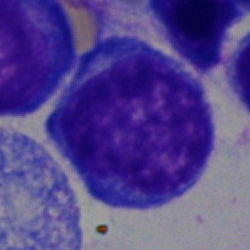 Classification = blast cell.